Field centered on one cell; 250×250; bone marrow aspirate smear.
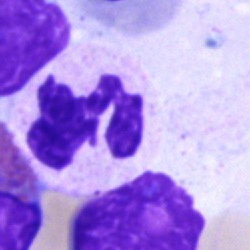 Specimen: bone marrow smear.
Cell: segmented neutrophil.